Image size 250×250; bone marrow aspirate smear: 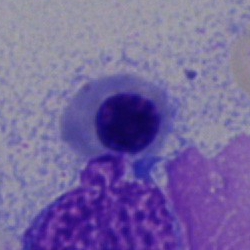

The morphological class is erythroblast.